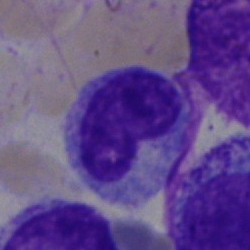
Classification = metamyelocyte.